Bone marrow aspirate smear. 250×250: 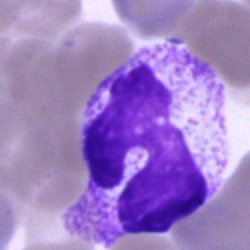
Cell type: neutrophil (segmented).